Bone marrow smear. May-Grünwald-Giemsa stain. Cropped around one cell — 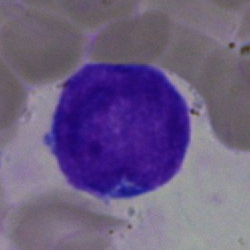 Specimen: bone marrow smear.
Classification: blast cell.